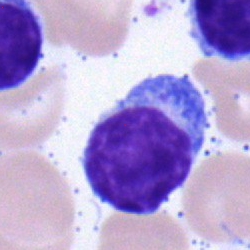

The morphological class is lymphocyte.